Pappenheim-stained. Bone marrow smear:
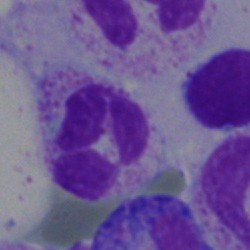
Neutrophil (segmented).